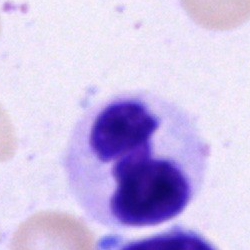
Cell type: segmented neutrophil.